Bone marrow smear; brightfield microscopy, 40× oil immersion; cell of interest centered in the field.
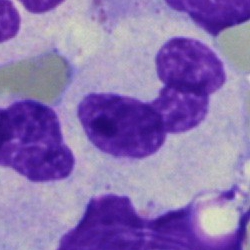

Q: What is the morphological classification of this cell?
A: A polymorphonuclear neutrophil.